Bone marrow aspirate smear; brightfield microscopy, 40× oil immersion: 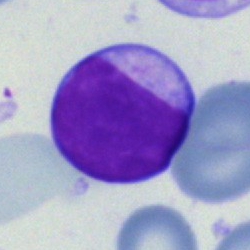
Cell type: lymphocyte.